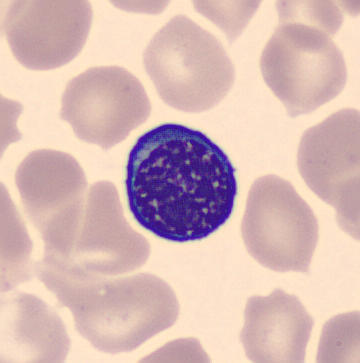 Acquisition: May Grünwald-Giemsa stain; peripheral blood film. An erythroblast.